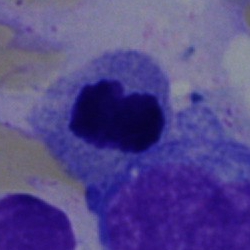Cell: nucleated red cell.